Brightfield, 40× oil-immersion objective. Bone marrow aspirate smear.
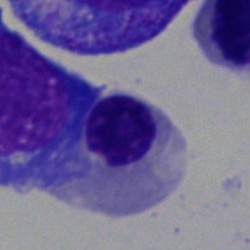
This is an erythroblast.